Bone marrow aspirate smear · May-Grünwald-Giemsa/Pappenheim stain — 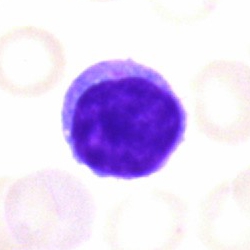
Q: Identify the cell.
A: Lymphocyte.